Single-cell crop; bone marrow aspirate smear; May-Grünwald-Giemsa stain
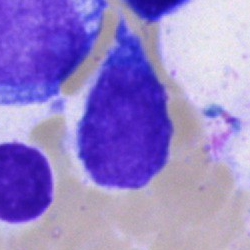
Cell at the center identified as a blast.